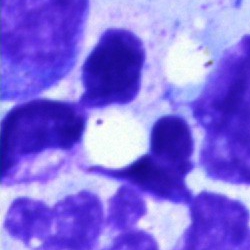

The classification is artefact.